Image size 250×250 · bone marrow smear:
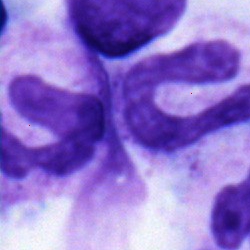Q: Which cell type is shown here?
A: It is a band-form neutrophil.